Bone marrow aspirate smear; Pappenheim-stained; field centered on one cell: 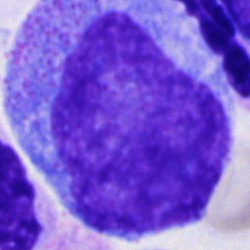

Q: Identify the cell.
A: Progranulocyte.